250×250 px. Pappenheim-stained. Bone marrow aspirate smear: 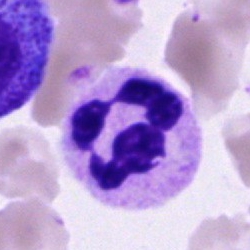

Morphology — segmented neutrophil.